Bone marrow aspirate smear; brightfield, 40× oil-immersion objective; 250×250 — 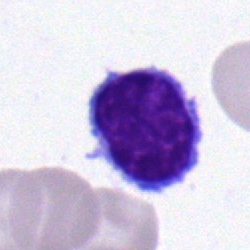
Morphology — lymphocyte.